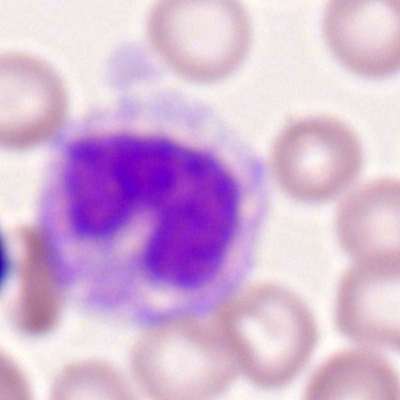 Cell: band neutrophil.